Bone marrow smear — 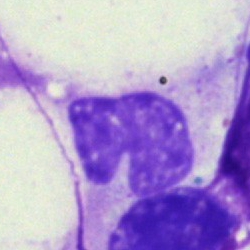
Impression — neutrophil (band).